Bone marrow aspirate smear · 250×250:
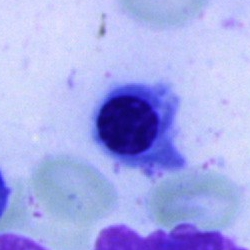 Showing a normoblast.